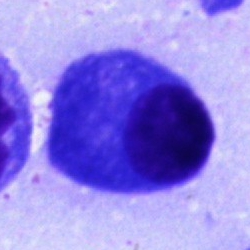Specimen: bone marrow smear.
Morphological class: plasma cell.
Lineage: lymphoid.